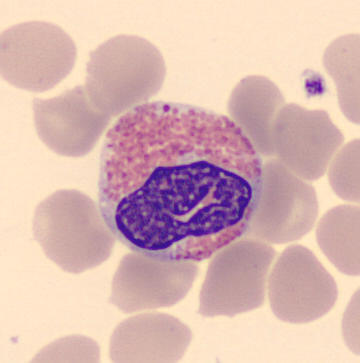
Classification = eosinophil. Acquisition: Cropped around one cell; peripheral blood film.